Bone marrow smear: 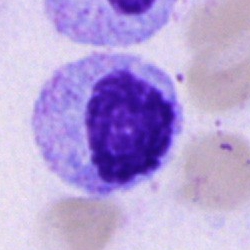

Morphology consistent with a myelocyte.